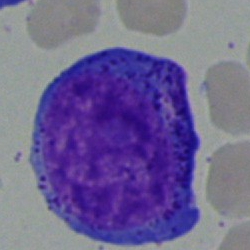Single-cell crop from a bone marrow smear: progranulocyte.